Bone marrow smear:
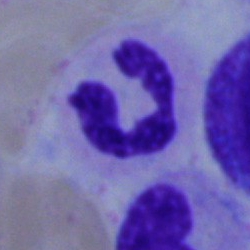
The cell shown is a polymorphonuclear neutrophil.